Peripheral blood smear; cropped around one cell; Romanowsky-type stain: 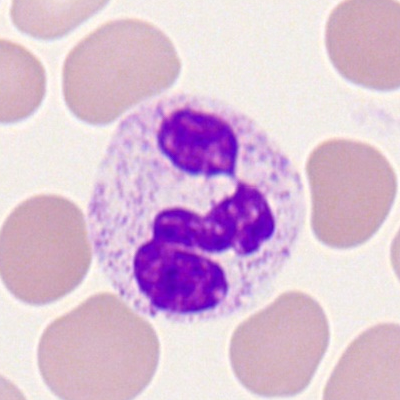 The cell shown is a segmented neutrophil.